May-Grünwald-Giemsa/Pappenheim stain · bone marrow smear.
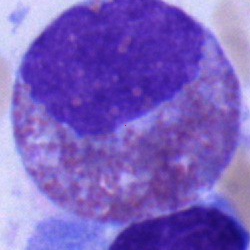Cell type: eosinophil.